May-Grünwald-Giemsa stain · bone marrow smear · image size 250×250: 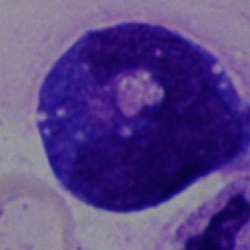

The cell is blast.